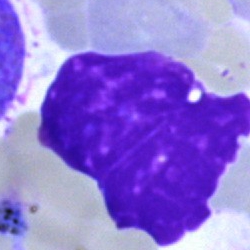

The cell shown is an artefact.